40× oil immersion · bone marrow aspirate smear · cropped around one cell — 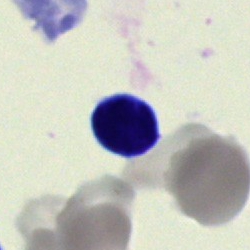 Cell at the center identified as a lymphocyte.